Bone marrow aspirate smear — 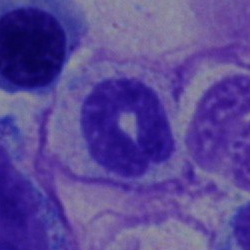
Classification: band-form neutrophil.